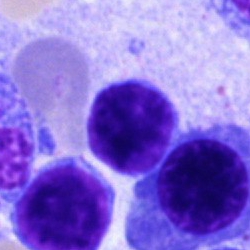

Q: Identify the cell.
A: Lymphocyte.